Bone marrow aspirate smear. 250×250 px:
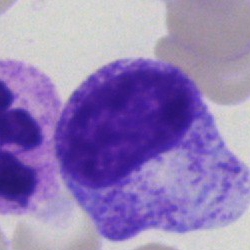
{"cell_type": "myelocyte", "lineage": "myeloid"}